MGG-stained. Bone marrow aspirate smear:
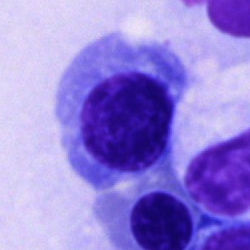 Q: What cell is this?
A: It is a nucleated red cell.